Bone marrow smear
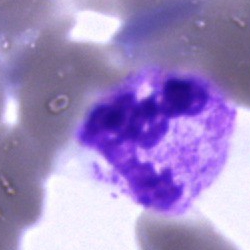

Q: Identify the cell.
A: This is a segmented neutrophil.